Bone marrow aspirate smear.
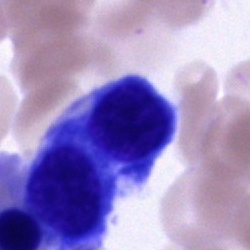 Showing an unidentifiable cell.